Image size 250×250; bone marrow aspirate smear
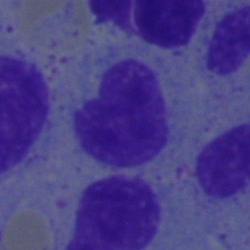 {"cell_type": "stab cell"}